Bone marrow smear
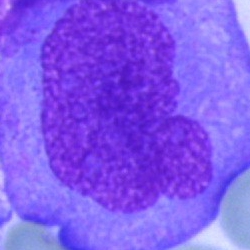

Blast cell.